40× oil immersion; bone marrow smear — 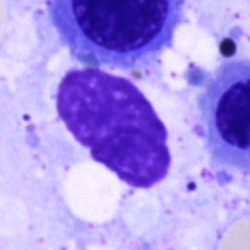Artefact.